Peripheral blood smear · Romanowsky-type stain · 400×400 px:
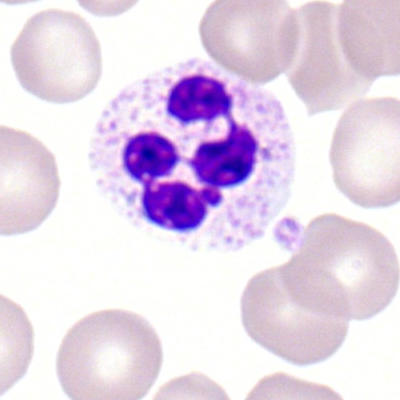The classification is segmented neutrophil.